Bone marrow smear. MGG-stained: 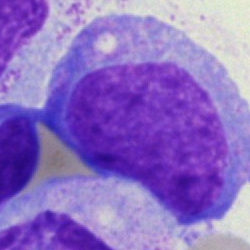 This is a blast.